Bone marrow aspirate smear. 250×250:
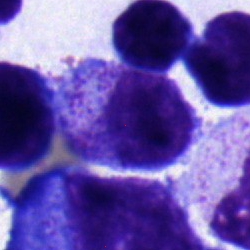
Classification: myelocyte.